Bone marrow aspirate smear:
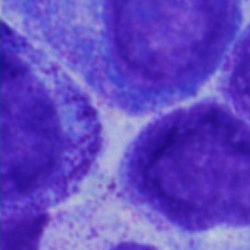 Cell at the center identified as a promyelocyte.